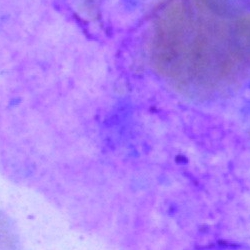
The cell shown is an artifact.